Bone marrow aspirate smear — 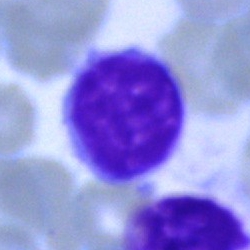
Morphology → lymphocyte.